Bone marrow smear.
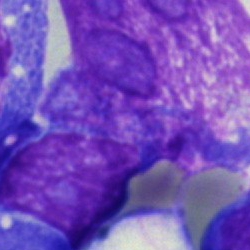 Morphology consistent with an artefact.